Bone marrow smear
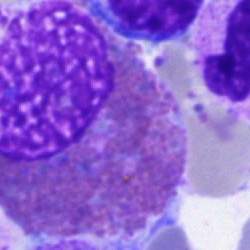Showing an eosinophil.